May-Grünwald-Giemsa stain. Bone marrow aspirate smear. Brightfield microscopy, 40× oil immersion:
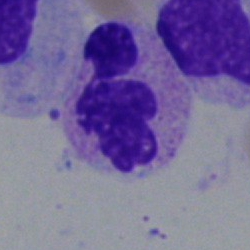Q: What is shown here?
A: This is a segmented neutrophil.